Bone marrow aspirate smear:
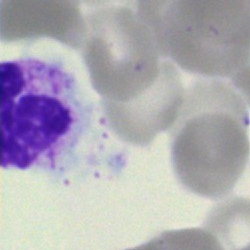Impression → band-form neutrophil.